Bone marrow aspirate smear. 250 by 250 pixels — 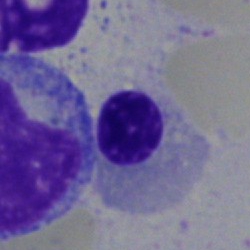
Morphology consistent with an erythroblast.